Bone marrow smear: 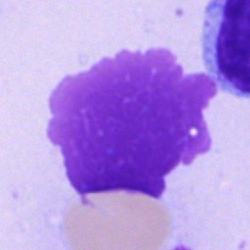
Morphology consistent with an artefact.